Peripheral blood film.
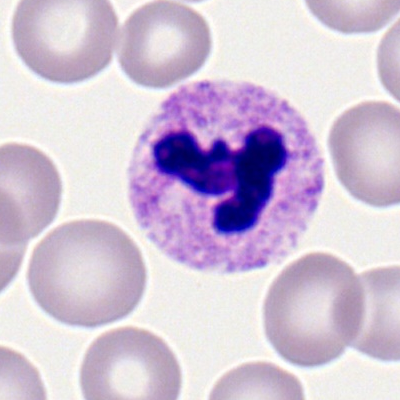Cell = segmented neutrophil.